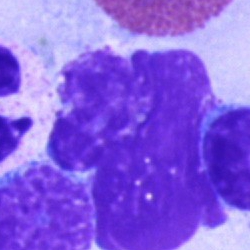
An artifact.